Bone marrow smear:
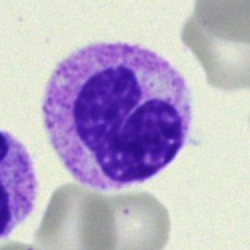

The cell shown is a neutrophil (band).